Bone marrow aspirate smear: 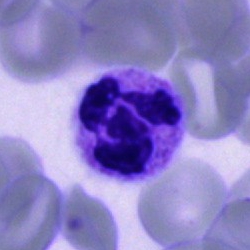 Morphology consistent with a neutrophil (segmented).